Bone marrow aspirate smear: 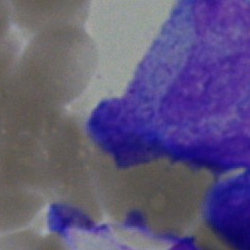Cell type — blast.